Peripheral blood smear — 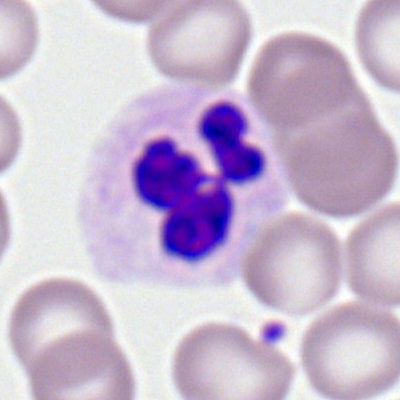

{"cell_type": "segmented neutrophil"}